Bone marrow aspirate smear.
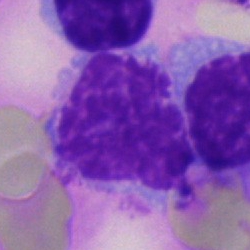
This is an artefact.